Bone marrow smear.
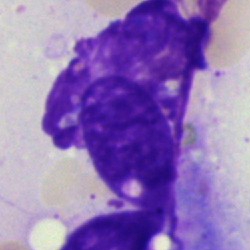Specimen: bone marrow smear.
Classification: artifact.